Bone marrow aspirate smear
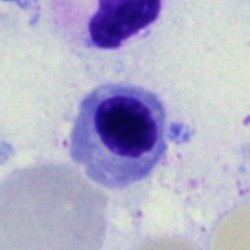 Morphology consistent with a nucleated red blood cell.